Bone marrow smear — 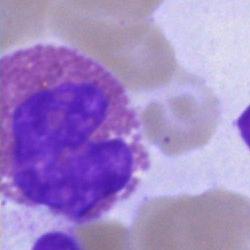
Classification = eosinophilic granulocyte.